MGG-stained. Bone marrow smear.
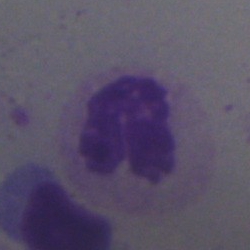The morphological class is polymorphonuclear neutrophil.